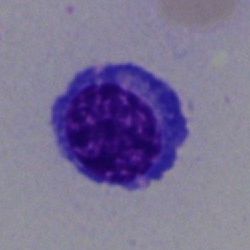Single-cell crop from a bone marrow smear: nucleated red blood cell.